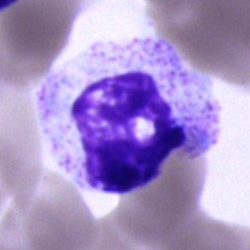

Showing a neutrophil (segmented).